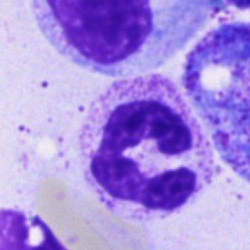
Morphology consistent with a neutrophil (segmented).